Bone marrow smear · MGG-stained — 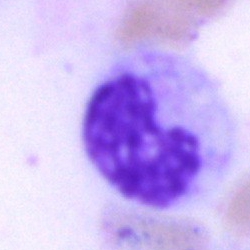
This is a metamyelocyte.